May-Grünwald-Giemsa/Pappenheim stain; bone marrow smear: 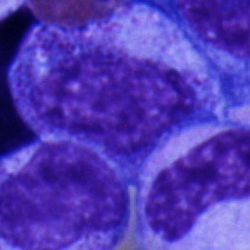

The cell shown is a progranulocyte.